40× objective, oil immersion · bone marrow aspirate smear — 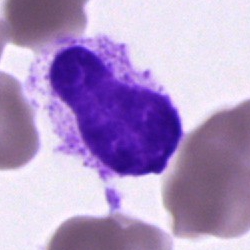

Specimen: bone marrow aspirate smear.
Cell type: unidentifiable cell.